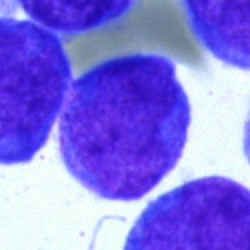

Cell type: blast cell.